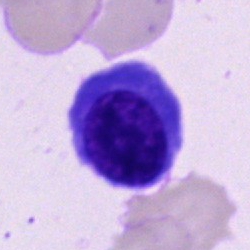

Specimen: bone marrow aspirate smear.
Cell type: nucleated red cell.
Lineage: erythroid.